Bone marrow aspirate smear:
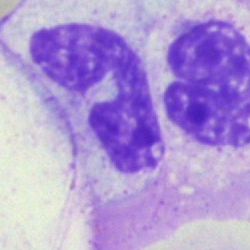This is a segmented neutrophil.